Cell of interest centered in the field. Bone marrow aspirate smear. Pappenheim-stained:
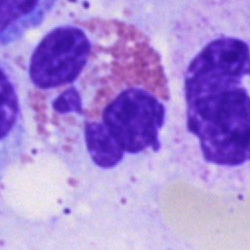

Morphological class — eosinophilic granulocyte.